Bone marrow smear. 40× oil immersion:
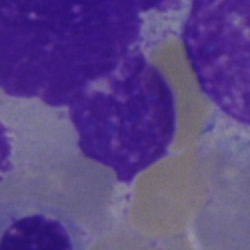 Classification = artefact.